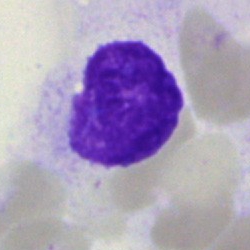
Morphology — artifact.